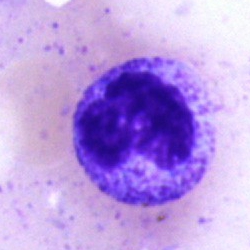
This is a metamyelocyte.